Bone marrow smear. Single-cell crop. Brightfield, 40× oil-immersion objective: 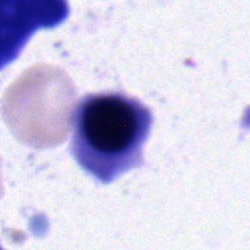

Classification — normoblast.